Bone marrow smear:
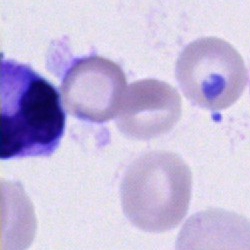Q: What is shown here?
A: It is an artefact.